Bone marrow aspirate smear.
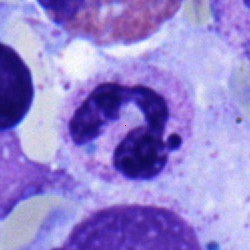Specimen: bone marrow smear.
Cell type: segmented neutrophil.
Lineage: myeloid.